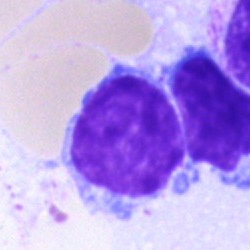

Specimen: bone marrow aspirate smear.
Morphological class: lymphocyte.
Lineage: lymphoid.